Cropped around one cell; image size 400×400; peripheral blood film: 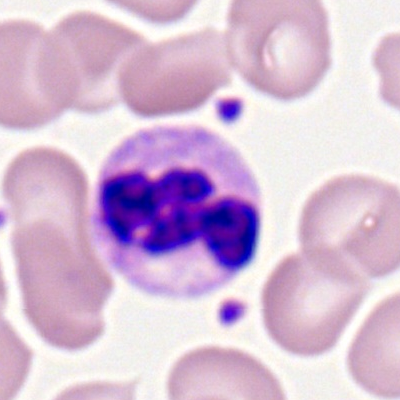This is a neutrophil (segmented).